Pappenheim-stained. Bone marrow smear.
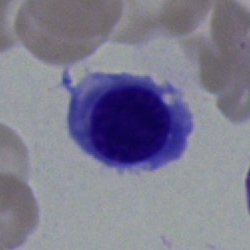
Specimen: bone marrow aspirate smear.
Cell type: normoblast.